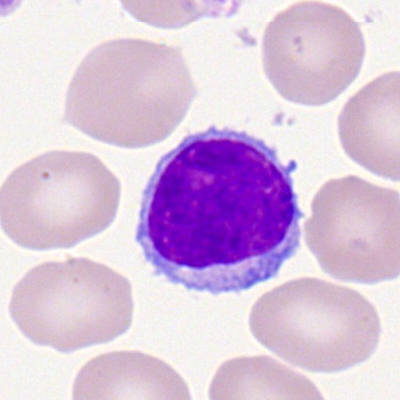
Peripheral blood smear showing a lymphocyte.